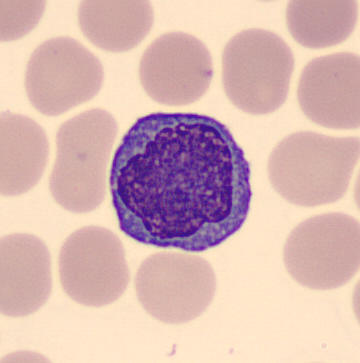

Classification = monocyte.